Bone marrow smear:
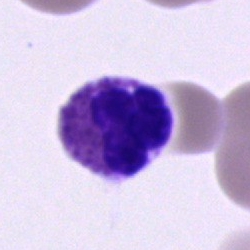
Eosinophil.